Bone marrow smear · cell of interest centered in the field · 40× objective, oil immersion
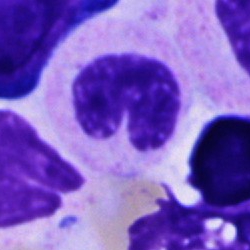 A band neutrophil.